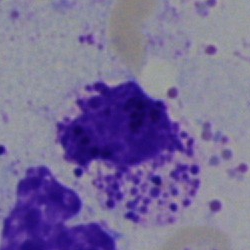 Bone marrow smear showing a basophilic granulocyte.